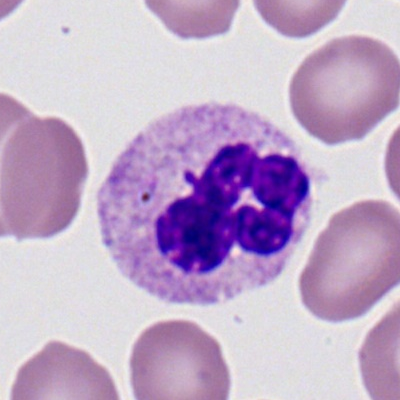
Showing a segmented neutrophil.